May-Grünwald-Giemsa stain · bone marrow aspirate smear · 250×250 px
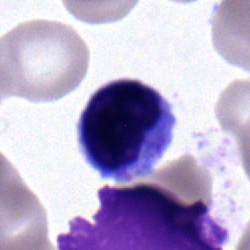 Q: Which cell type is shown here?
A: A lymphocyte.